Pappenheim-stained; bone marrow smear — 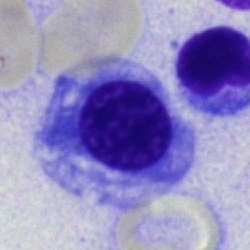 Q: Identify the cell.
A: Erythroblast.